Bone marrow aspirate smear: 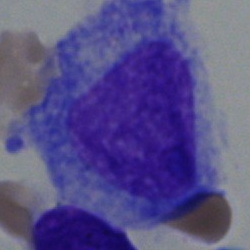Cell at the center identified as a promyelocyte.